Peripheral blood smear
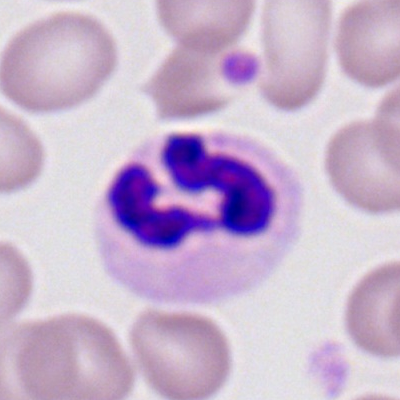
Specimen: peripheral blood film.
Cell type: polymorphonuclear neutrophil.
Lineage: myeloid.